Bone marrow smear · 40× objective, oil immersion · 250×250:
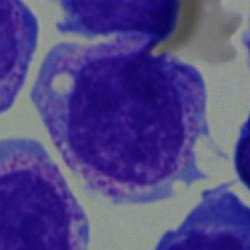 Morphological class: myelocyte.